Bone marrow aspirate smear — 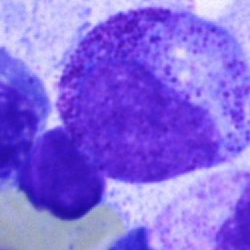
Q: Which cell type is shown here?
A: A myelocyte.